Bone marrow smear · 250 by 250 pixels
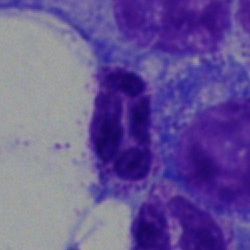

Q: What is shown here?
A: This is an artifact.